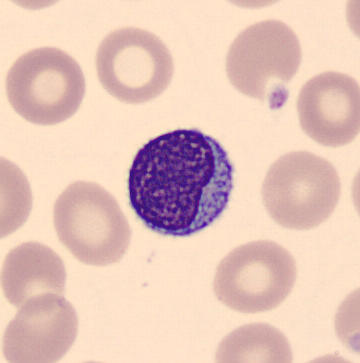Acquisition: Single-cell crop; May-Grünwald-Giemsa-stained; peripheral blood film. This is a lymphocyte.